Bone marrow aspirate smear
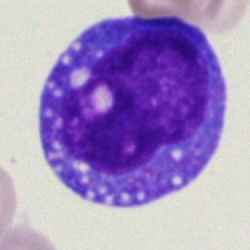

Q: Identify the cell.
A: This is a blast.